Bone marrow aspirate smear; image size 250×250: 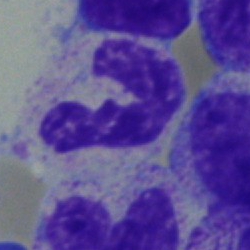 A band-form neutrophil.